Peripheral blood film
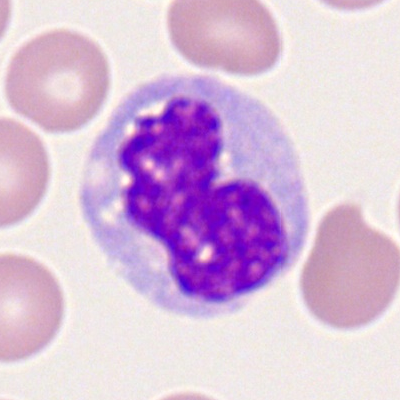A monocyte.